Peripheral blood film · brightfield, 100× oil-immersion objective: 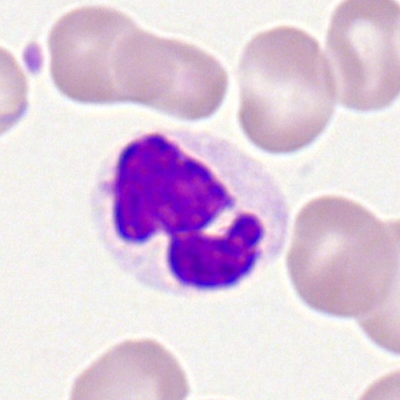 Morphological class: segmented neutrophil.